Single-cell crop · bone marrow aspirate smear · MGG-stained:
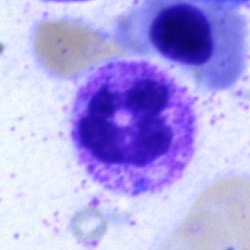 This is a polymorphonuclear neutrophil.